Bone marrow smear:
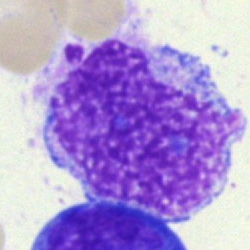

Lymphocyte.